Single-cell crop · 40× objective, oil immersion · bone marrow aspirate smear.
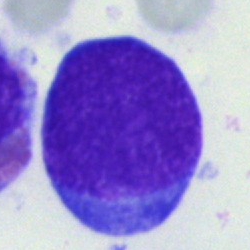Q: Which cell type is shown here?
A: This is a blast.